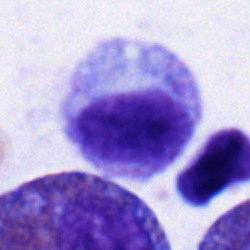

Classification — myelocyte.